Brightfield microscopy, 40× oil immersion; May-Grünwald-Giemsa stain; bone marrow aspirate smear.
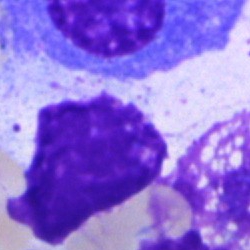 Showing an artefact.